Bone marrow aspirate smear: 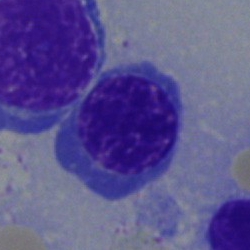
Cell — erythroblast.